Bone marrow aspirate smear: 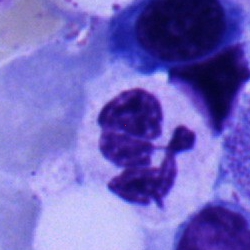Q: What is the morphological classification of this cell?
A: A segmented neutrophil.